Bone marrow aspirate smear · 40× oil immersion · 250×250
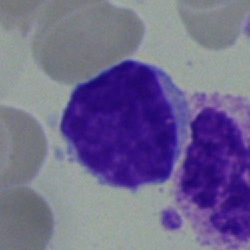
Q: What is shown here?
A: A lymphocyte.